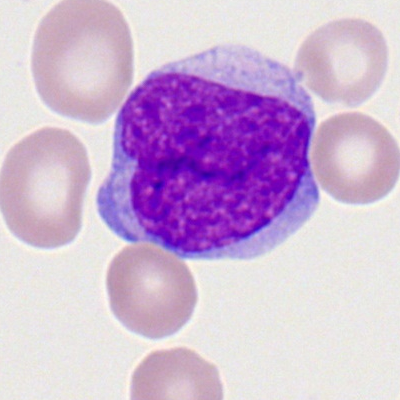{"cell_type": "myeloid blast"}